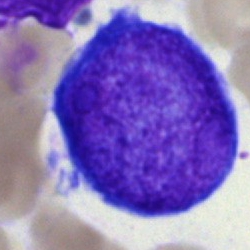

Q: What type of cell is this?
A: It is a blast.